Peripheral blood smear.
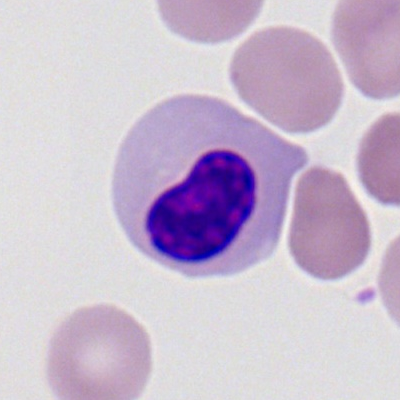

This is an erythroblast.